250×250 px. 40× oil immersion. Bone marrow smear:
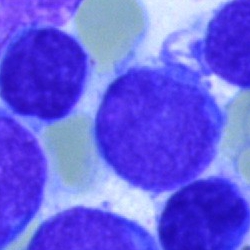

Q: What cell is this?
A: Blast.